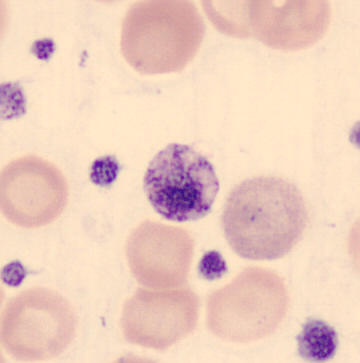Cell type = thrombocyte.